Bone marrow aspirate smear.
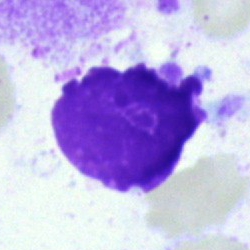
Specimen: bone marrow aspirate smear.
Cell type: artifact.